Bone marrow smear. 250 by 250 pixels.
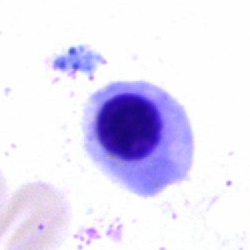

Morphology → nucleated red blood cell.